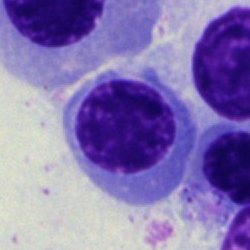
The morphological class is normoblast.